100× oil immersion. Cell of interest centered in the field. Peripheral blood film.
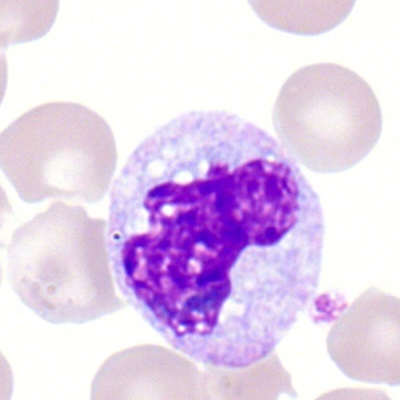 Monocyte.